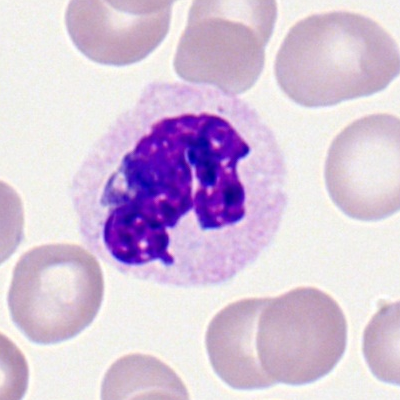 Cell = polymorphonuclear neutrophil.